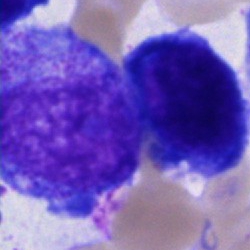A promyelocyte on a bone marrow smear.